Bone marrow aspirate smear:
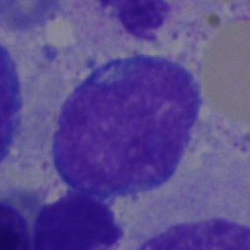Q: What cell is this?
A: A lymphocyte.